40× objective, oil immersion · cropped around one cell · bone marrow aspirate smear: 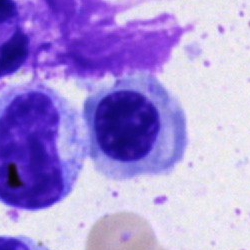 Cell at the center identified as an erythroblast.